Bone marrow aspirate smear: 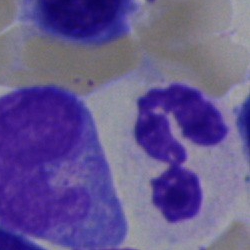 Morphological class = polymorphonuclear neutrophil.